Cropped around one cell · 100× oil immersion · peripheral blood smear
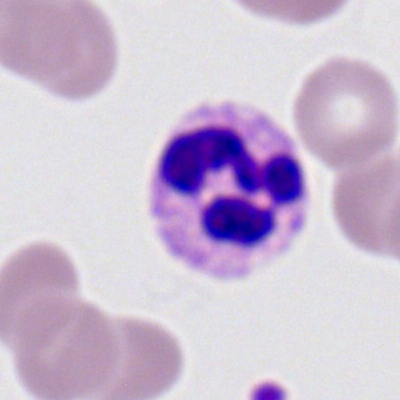
Cell = polymorphonuclear neutrophil.